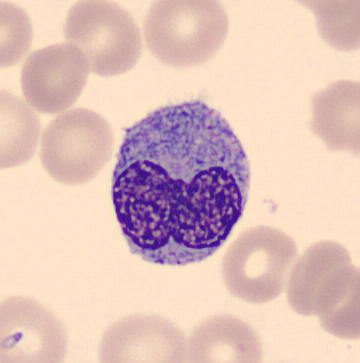 Peripheral blood smear.

The cell is monocyte.